40× objective, oil immersion · bone marrow smear · cropped around one cell
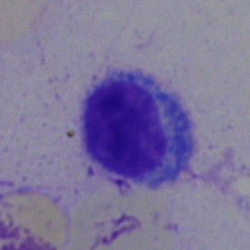 The cell type is lymphocyte.